Bone marrow smear · MGG-stained:
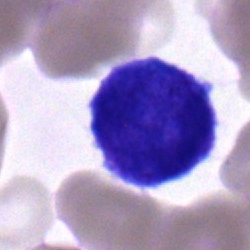
Morphological class = blast.